Bone marrow aspirate smear:
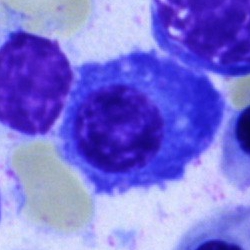A plasma cell.